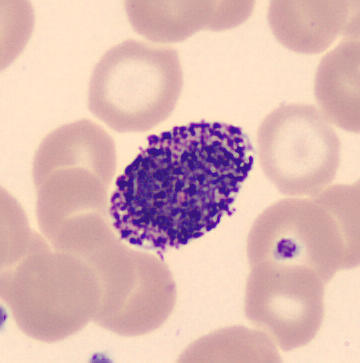The morphological class is basophilic granulocyte.